Image size 400×400. Field centered on one cell. Peripheral blood film
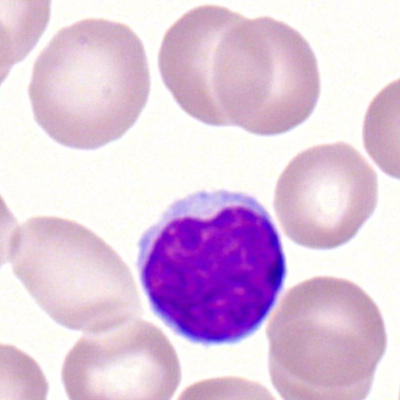
Q: Identify the cell.
A: This is a typical lymphocyte.